Bone marrow smear. May-Grünwald-Giemsa stain. 250×250 px.
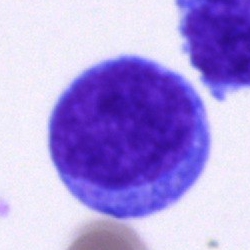
A blast.